Bone marrow smear — 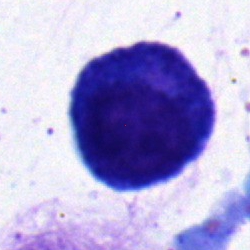

Cell type: progranulocyte.